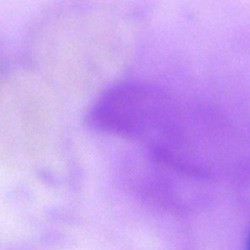

Impression — artifact.